Bone marrow aspirate smear:
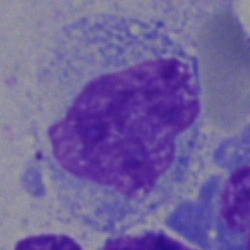 Specimen: bone marrow aspirate smear.
Cell type: monocyte.
Lineage: myeloid.